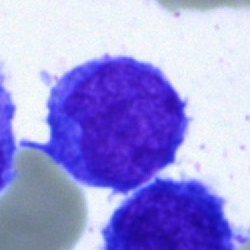
Cell — blast.